Peripheral blood film
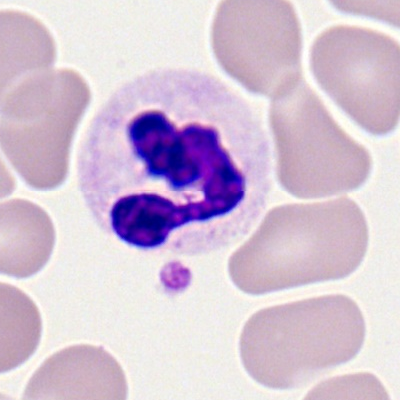Q: What cell is this?
A: A segmented neutrophil.